40× oil immersion. Field centered on one cell. Bone marrow smear.
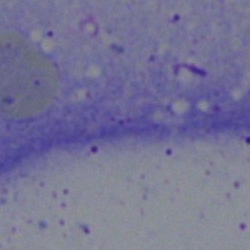Cell = artefact.